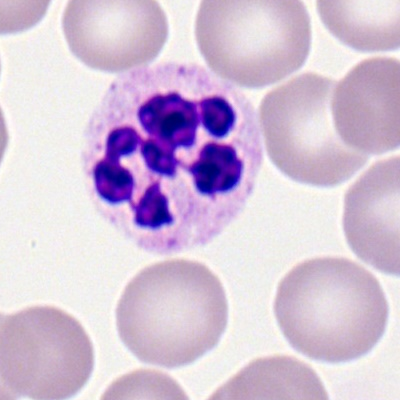 Cell: segmented neutrophil.